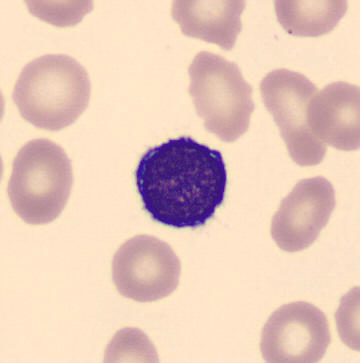The morphological class is lymphocyte.